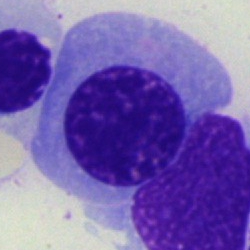

Q: Identify the cell.
A: It is an erythroblast.